Peripheral blood film. Romanowsky stain. 400×400 px
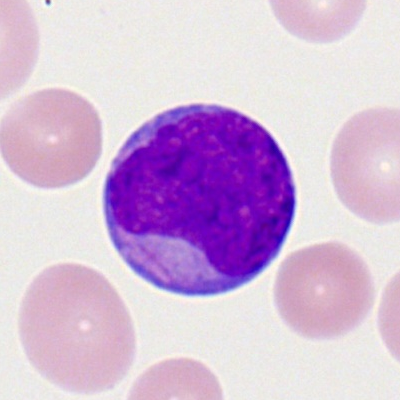
Specimen: peripheral blood smear.
Classification: myeloid blast.
Lineage: myeloid.